Bone marrow aspirate smear
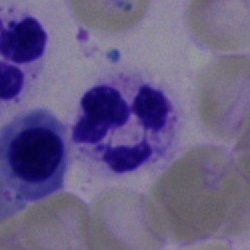

Morphological class = neutrophil (segmented).